Bone marrow aspirate smear.
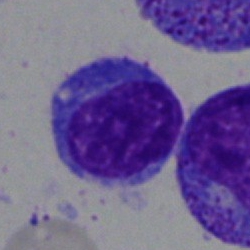Q: What is the morphological classification of this cell?
A: This is a lymphocyte.